Bone marrow smear — 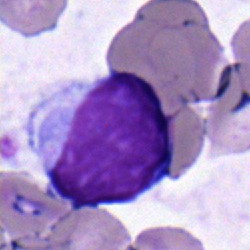

Cell type — lymphocyte.